Bone marrow aspirate smear: 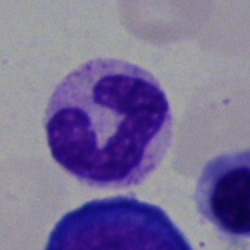
Classification: segmented neutrophil.